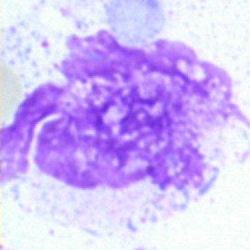 Bone marrow smear showing an artefact.